Bone marrow smear:
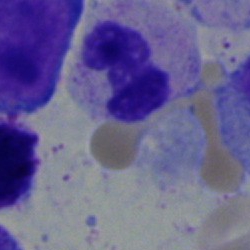
Stab cell.